Bone marrow smear. Pappenheim-stained. Cell of interest centered in the field
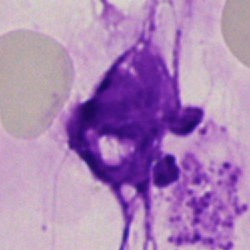
Morphological class — artefact.